Bone marrow aspirate smear · May-Grünwald-Giemsa stain:
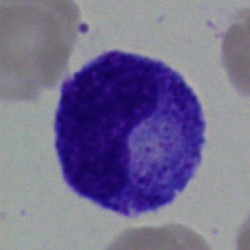
This is a progranulocyte.